Brightfield microscopy, 40× oil immersion; bone marrow aspirate smear: 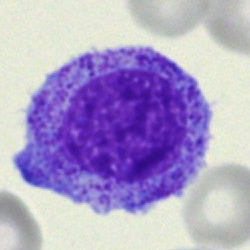 Cell at the center identified as a promyelocyte.